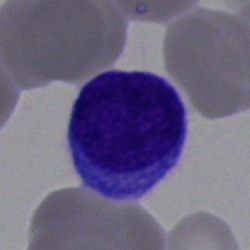 Morphology → lymphocyte.